Image size 250×250. Bone marrow aspirate smear. MGG-stained
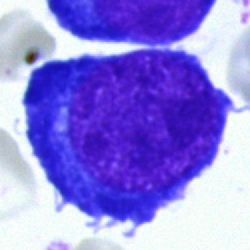

A nucleated red cell.